Bone marrow aspirate smear: 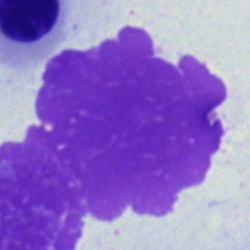 Q: What is shown here?
A: It is an artefact.